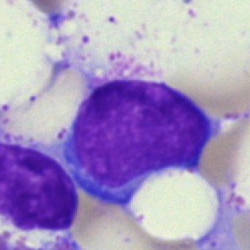Cell type: segmented neutrophil.